May-Grünwald-Giemsa stain · bone marrow aspirate smear
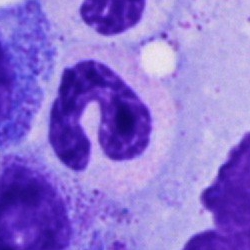Impression → polymorphonuclear neutrophil.